Bone marrow aspirate smear — 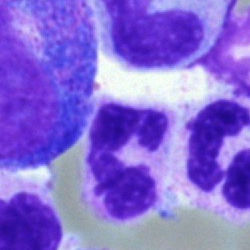 Morphology → neutrophil (segmented).